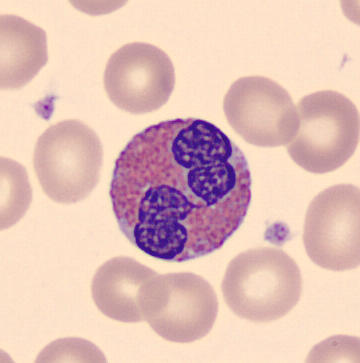
Acquisition: Peripheral blood film.
Identified as an eosinophilic granulocyte.